250×250. Bone marrow smear.
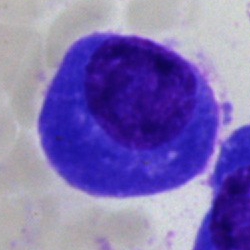
Q: What is the morphological classification of this cell?
A: This is a plasmacyte.